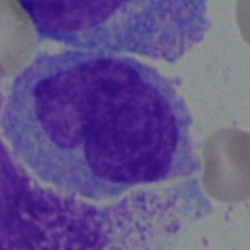
Specimen: bone marrow smear.
Classification: monocyte.